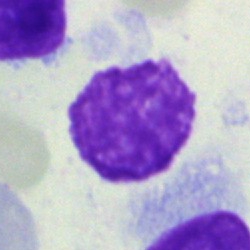
Bone marrow aspirate smear, cell at the center — artefact.